Bone marrow smear — 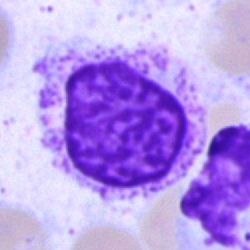
{"cell_type": "artefact"}